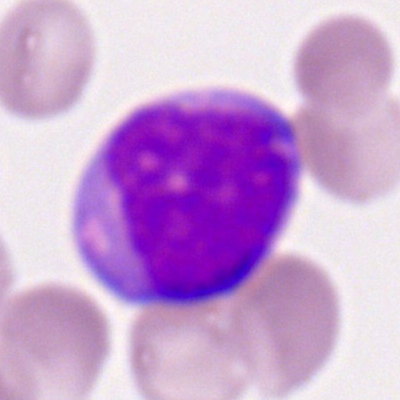Specimen: peripheral blood film.
Cell: myeloid blast.